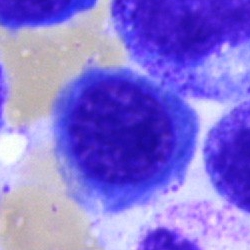
The classification is normoblast.